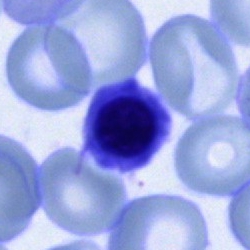

Classification: nucleated red blood cell.